40× objective, oil immersion; bone marrow aspirate smear: 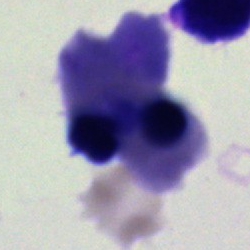

Cell type — artefact.